Bone marrow smear · MGG-stained:
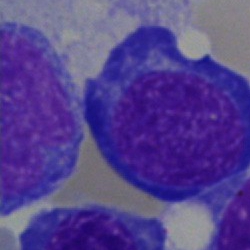Showing a nucleated red blood cell.